Bone marrow aspirate smear — 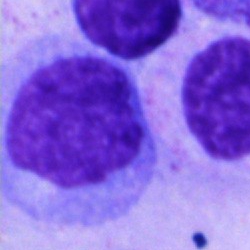The morphological class is unidentifiable cell.